Bone marrow aspirate smear:
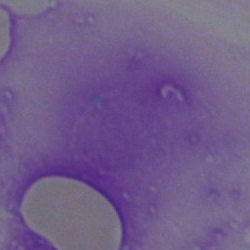 Morphological class = artifact.